40× oil immersion. MGG-stained. Bone marrow aspirate smear.
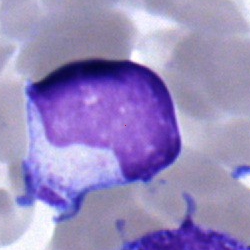Specimen: bone marrow smear.
Cell type: lymphocyte.